40× oil immersion · bone marrow aspirate smear · May-Grünwald-Giemsa stain: 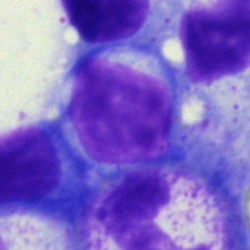
Lymphocyte.